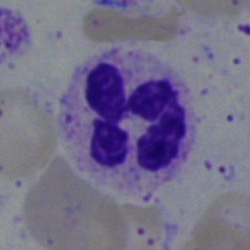
Q: What cell is this?
A: It is a neutrophil (segmented).